Bone marrow smear — 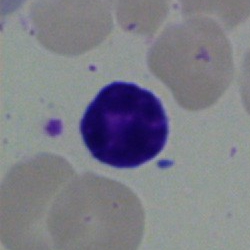Lymphocyte.